Bone marrow smear
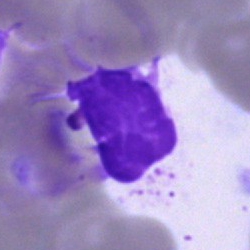Cell — artifact.